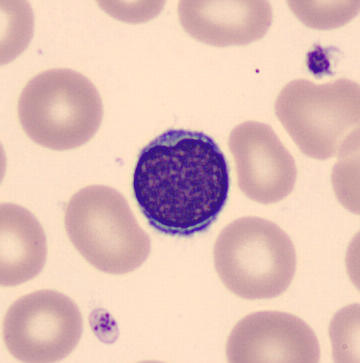Preparation: Peripheral blood film.

Cell at the center identified as a lymphocyte.